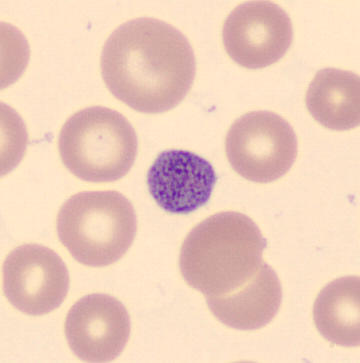
From a peripheral blood smear: a thrombocyte.